Bone marrow smear:
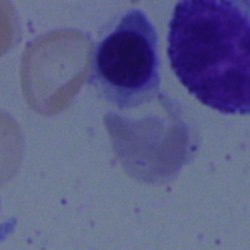 Morphology — normoblast.